Bone marrow aspirate smear; 250×250 px: 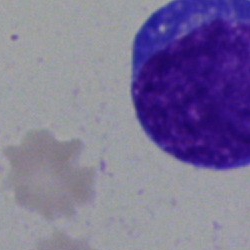
Cell type = blast cell.